Bone marrow smear:
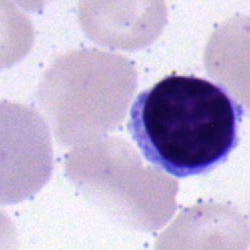Q: What cell is this?
A: This is a lymphocyte.